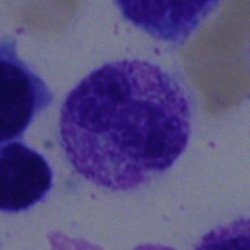 {"cell_type": "band neutrophil", "lineage": "myeloid"}